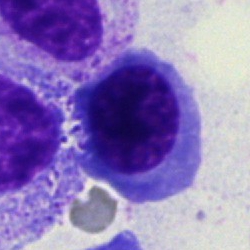Bone marrow aspirate smear, cell at the center — normoblast.